Brightfield microscopy, 40× oil immersion; May-Grünwald-Giemsa/Pappenheim stain; bone marrow aspirate smear — 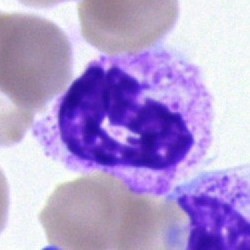Showing a polymorphonuclear neutrophil.